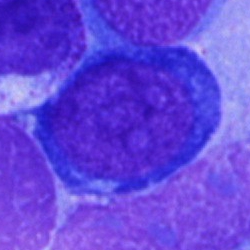Single-cell crop from a bone marrow smear: blast.